Peripheral blood film.
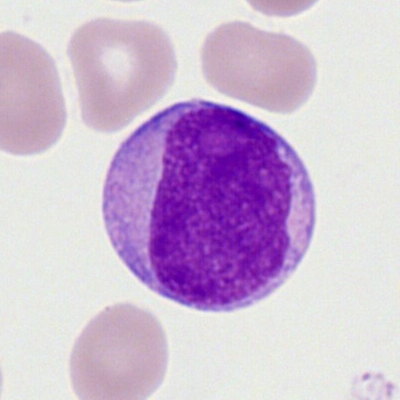 This is a myeloid blast.